Bone marrow smear — 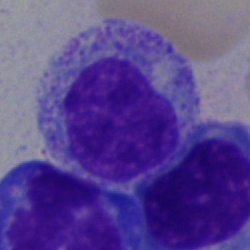Specimen: bone marrow smear.
Morphological class: myelocyte.
Lineage: myeloid.